400×400 px. Peripheral blood film: 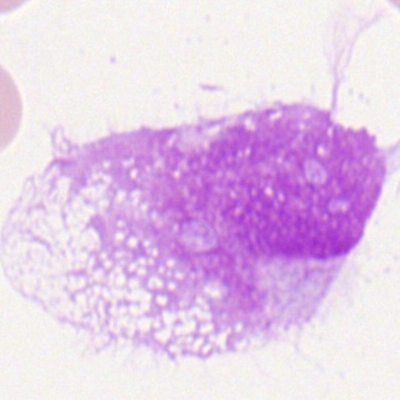 Q: What type of cell is this?
A: Basket cell.